Cell of interest centered in the field; bone marrow aspirate smear.
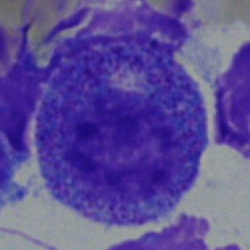

{"cell_type": "progranulocyte", "lineage": "myeloid"}